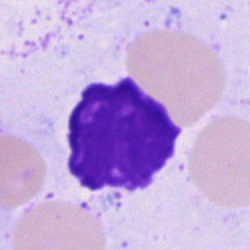
The classification is artifact.